40× objective, oil immersion · May-Grünwald-Giemsa/Pappenheim stain · bone marrow smear: 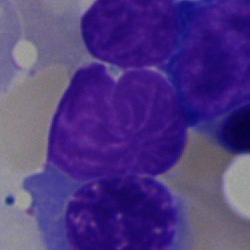 Cell type — artifact.